Bone marrow aspirate smear: 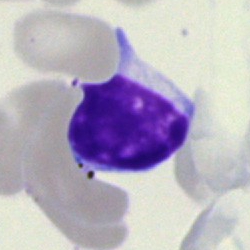

Morphological class: lymphocyte.